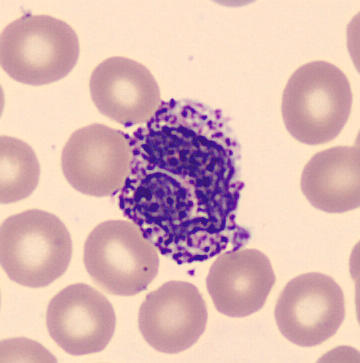This is a basophil. 360×363. Peripheral blood smear. Single-cell crop.